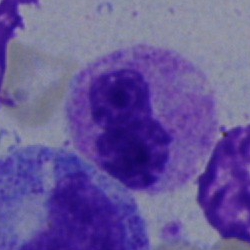

A neutrophil (segmented) on a bone marrow smear.